Peripheral blood smear · image size 400×400 · cell of interest centered in the field
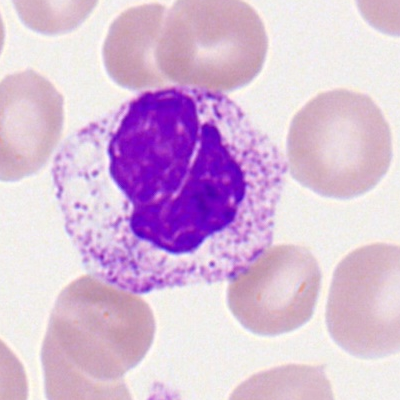 The morphological class is neutrophil (segmented).